Field centered on one cell. Bone marrow smear. May-Grünwald-Giemsa/Pappenheim stain
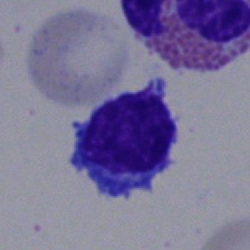

Q: What cell is this?
A: A lymphocyte.